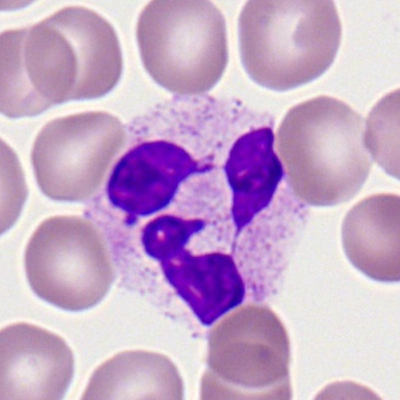

Classification: segmented neutrophil.